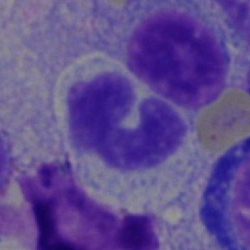

Showing a neutrophil (band).